Image size 250×250 · May-Grünwald-Giemsa stain · bone marrow smear: 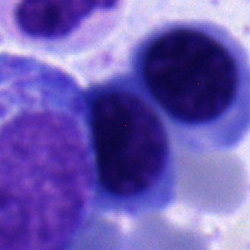
An erythroblast.